Bone marrow aspirate smear; single-cell crop:
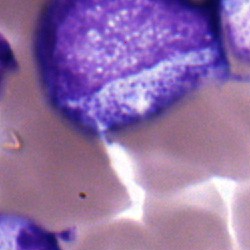 This is a myelocyte.